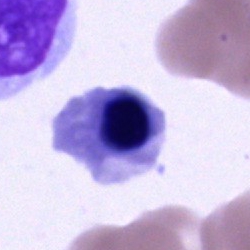

The classification is nucleated red cell.